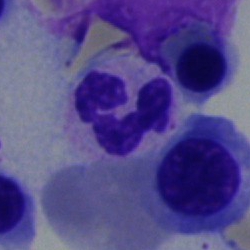
Classification: segmented neutrophil.